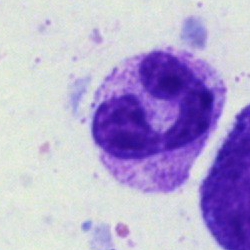

The cell type is neutrophil (segmented).